Image size 250×250. Bone marrow smear:
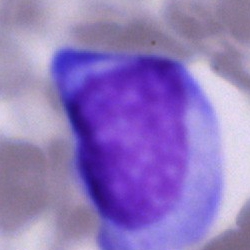

Morphology consistent with an unidentifiable cell.